Bone marrow smear. MGG-stained. 40× objective, oil immersion
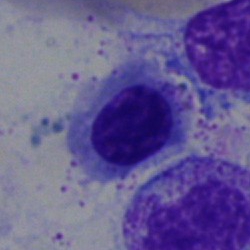
This is a nucleated red blood cell.